Bone marrow smear. MGG-stained. 40× oil immersion
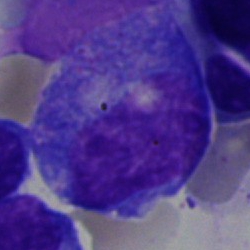 Classification = progranulocyte.